Bone marrow aspirate smear.
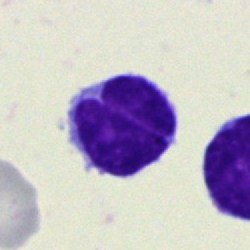
Cell = lymphocyte.